250×250; bone marrow aspirate smear; 40× objective, oil immersion: 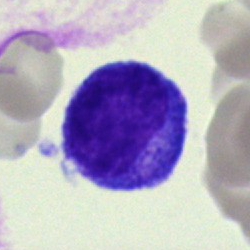

{"cell_type": "promyelocyte"}